250 by 250 pixels. Bone marrow smear.
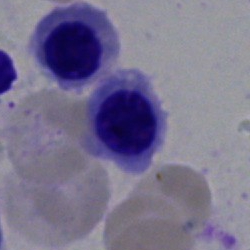
Specimen: bone marrow aspirate smear.
Morphological class: nucleated red cell.